Bone marrow smear: 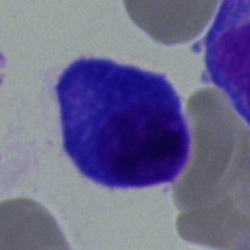 This is a plasma cell.